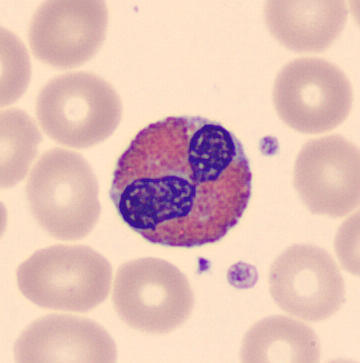

From a peripheral blood smear: an eosinophil.